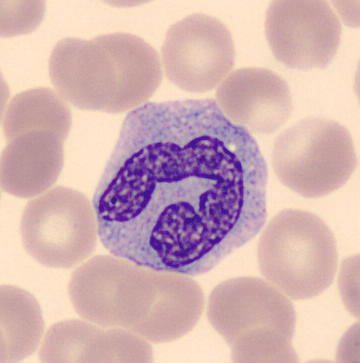

Showing a monocyte.